MGG-stained · bone marrow aspirate smear · cell of interest centered in the field: 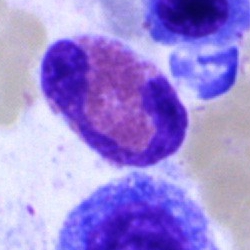The cell type is eosinophilic granulocyte.